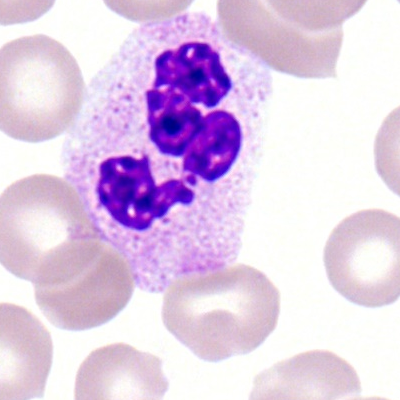
Morphology → polymorphonuclear neutrophil.